Bone marrow aspirate smear:
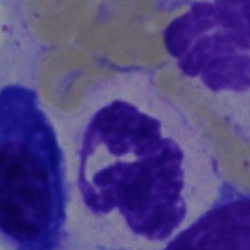

Specimen: bone marrow smear.
Cell type: polymorphonuclear neutrophil.
Lineage: myeloid.